Peripheral blood smear · cropped around one cell · Romanowsky-stained: 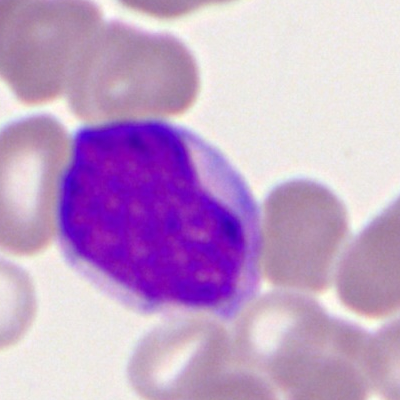 Morphology consistent with a myeloblast.